Bone marrow aspirate smear: 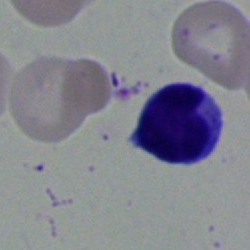

Cell type — lymphocyte.